Single-cell crop. Bone marrow smear.
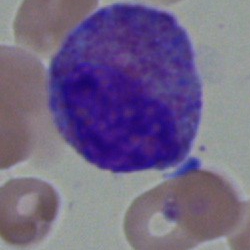
Q: What type of cell is this?
A: It is an eosinophilic granulocyte.